Bone marrow smear:
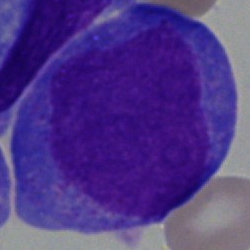
Morphology consistent with a blast cell.